Bone marrow smear.
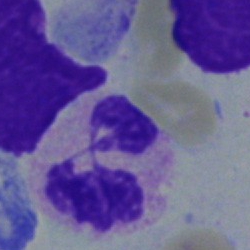 Morphology → neutrophil (segmented).